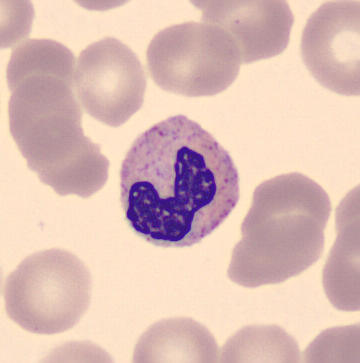 Morphology consistent with a band-form neutrophil.

Acquisition: Peripheral blood smear. Automated cell imaging (CellaVision DM96).